250 by 250 pixels · bone marrow aspirate smear: 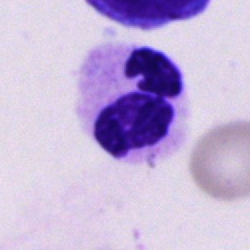Cell: segmented neutrophil.